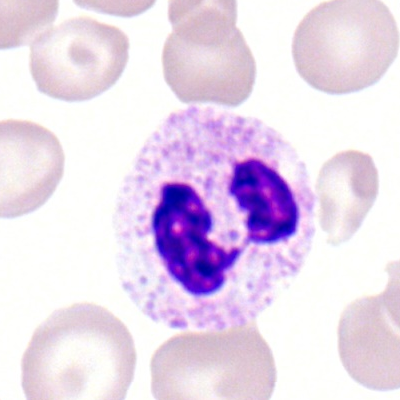

Specimen: peripheral blood film.
Cell type: segmented neutrophil.
Lineage: myeloid.